Bone marrow smear: 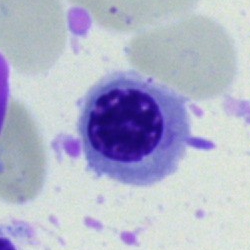
Q: Which cell type is shown here?
A: Nucleated red blood cell.